100× oil immersion, 14.14 px/µm · peripheral blood film: 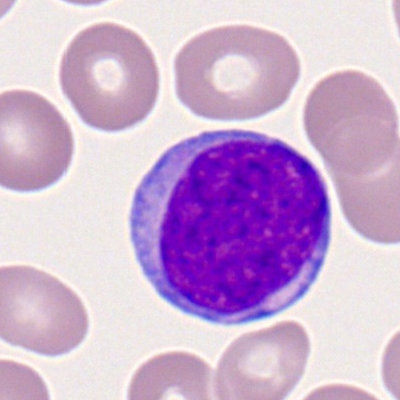

The cell is myeloid blast.